Bone marrow aspirate smear: 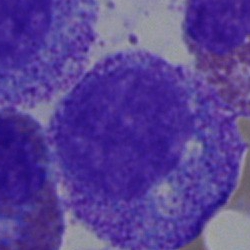This is a progranulocyte.